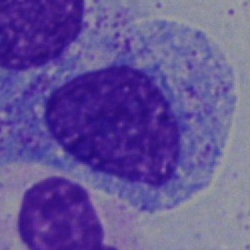Specimen: bone marrow aspirate smear.
Morphological class: progranulocyte.